Bone marrow aspirate smear:
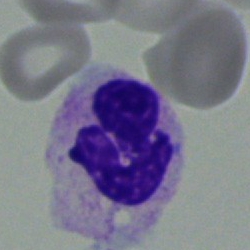
Specimen: bone marrow smear.
Classification: neutrophil (segmented).
Lineage: myeloid.